Bone marrow aspirate smear. May-Grünwald-Giemsa stain:
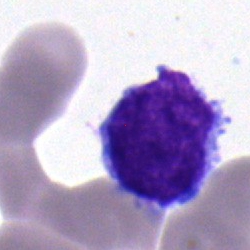The cell type is blast.